Bone marrow aspirate smear — 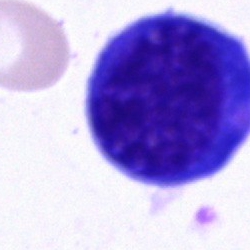
Specimen: bone marrow aspirate smear.
Cell: nucleated red blood cell.